Field centered on one cell; bone marrow smear
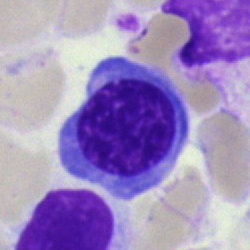 Q: Identify the cell.
A: Normoblast.